Bone marrow smear:
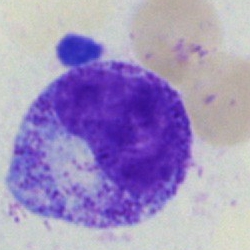 Impression — metamyelocyte.